Field centered on one cell; bone marrow smear — 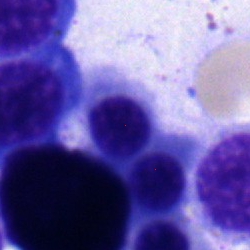

Showing a nucleated red cell.